Image size 250×250. Single-cell crop. Bone marrow smear.
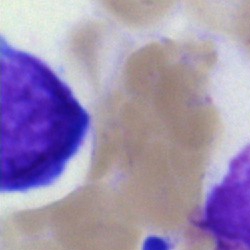

The cell shown is a myelocyte.